Bone marrow smear · single-cell crop:
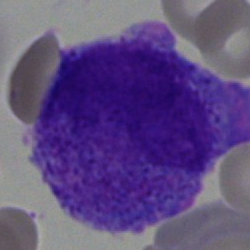
The cell is blast.